Bone marrow smear — 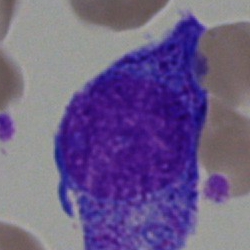
Morphology consistent with a promyelocyte.